Brightfield, 40× oil-immersion objective · bone marrow aspirate smear · 250×250 px
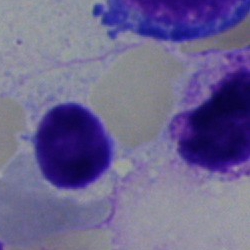
Q: What type of cell is this?
A: A lymphocyte.